Peripheral blood film; cell of interest centered in the field:
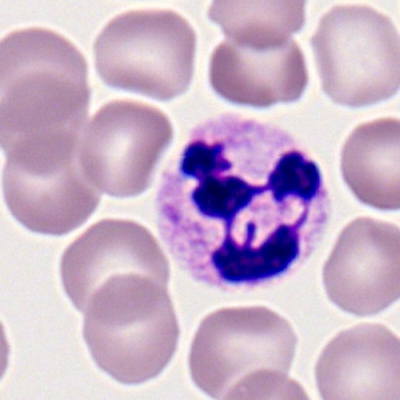
Cell at the center identified as a polymorphonuclear neutrophil.